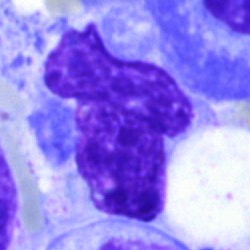 Cell type = artifact.